Peripheral blood smear; 400×400 px
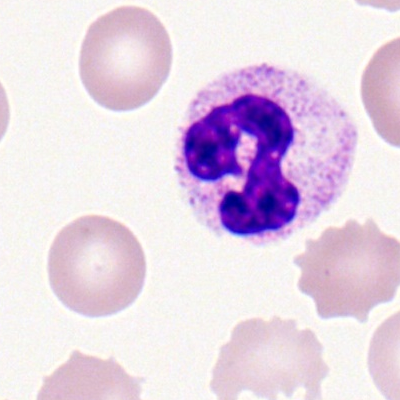
Impression — segmented neutrophil.